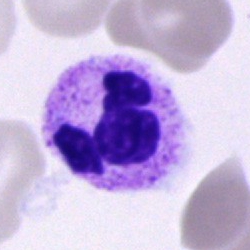

Q: What cell is this?
A: A polymorphonuclear neutrophil.